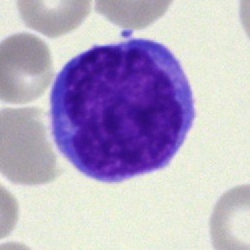

Cell at the center identified as a blast.